250×250; bone marrow aspirate smear:
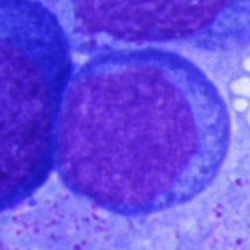
Q: Which cell type is shown here?
A: Blast.